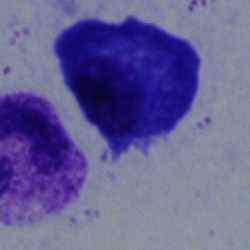

Q: What type of cell is this?
A: It is a plasmacyte.